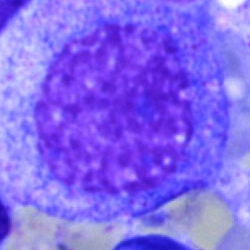

Bone marrow smear showing a progranulocyte.